Brightfield, 40× oil-immersion objective. Field centered on one cell. Bone marrow aspirate smear
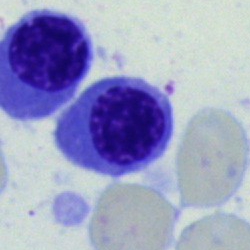
Morphology — erythroblast.